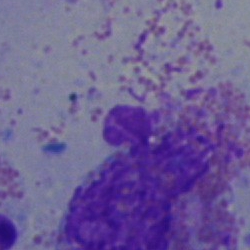Morphological class — eosinophilic granulocyte.